Bone marrow smear
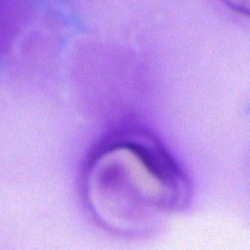

Morphology consistent with an artefact.